Bone marrow smear — 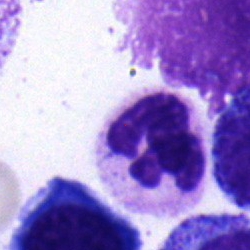Morphology — segmented neutrophil.